Field centered on one cell · peripheral blood film:
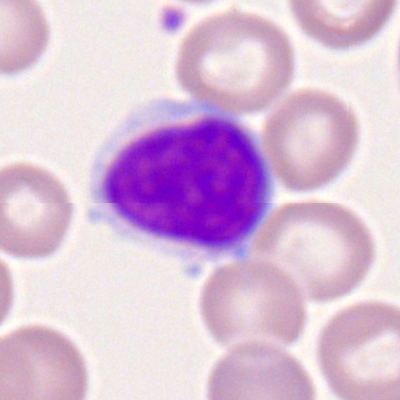
The classification is typical lymphocyte.